Peripheral blood film.
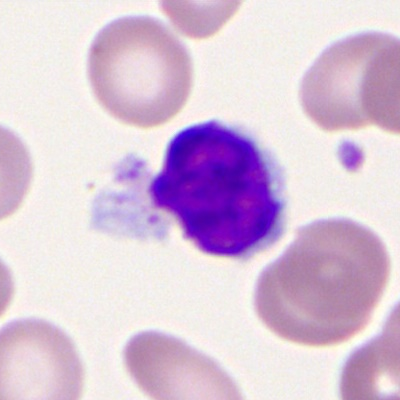

Q: Which cell type is shown here?
A: It is a lymphocyte.